Cell of interest centered in the field; Pappenheim-stained; bone marrow aspirate smear:
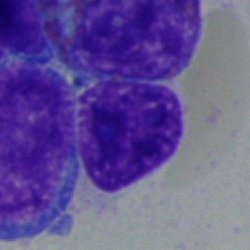
Showing a blast.